Bone marrow smear — 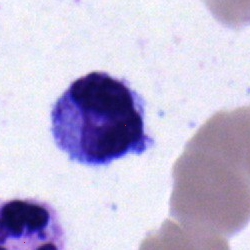
Cell at the center identified as a metamyelocyte.